Bone marrow aspirate smear:
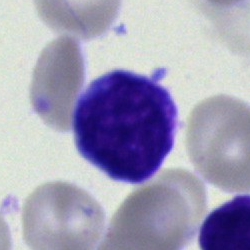{"cell_type": "blast"}